Bone marrow smear — 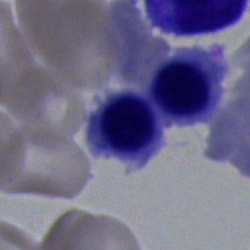

Impression → normoblast.